Bone marrow aspirate smear.
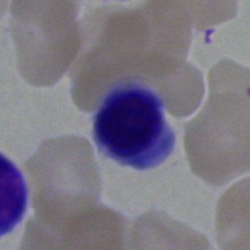 Morphology consistent with a nucleated red blood cell.